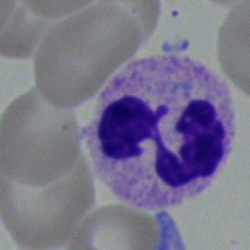 Classification = segmented neutrophil.